Bone marrow aspirate smear.
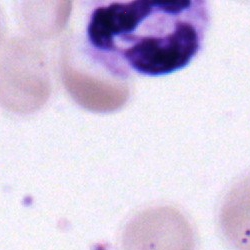

Cell type: neutrophil (segmented).